40× oil immersion · cell of interest centered in the field · bone marrow aspirate smear:
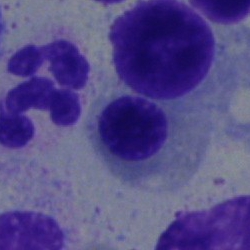Cell type = nucleated red cell.